Bone marrow aspirate smear. Single-cell crop:
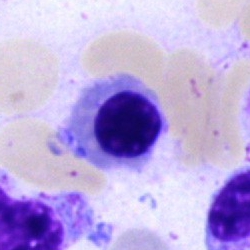 Specimen: bone marrow aspirate smear.
Classification: nucleated red blood cell.
Lineage: erythroid.